Pappenheim-stained. Bone marrow aspirate smear
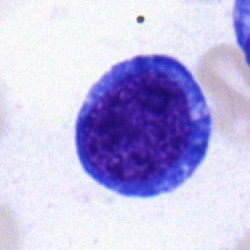 Q: What type of cell is this?
A: Blast.